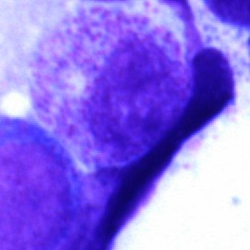

Single-cell crop from a bone marrow smear: myelocyte.